Brightfield, 40× oil-immersion objective; bone marrow smear
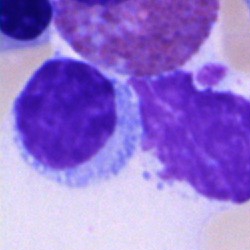 Lymphocyte.